Romanowsky-stained. Cropped around one cell. Peripheral blood smear — 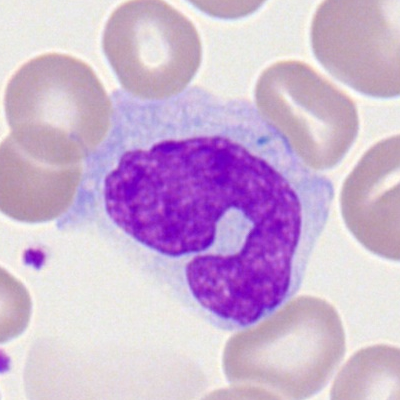

The classification is monocyte.